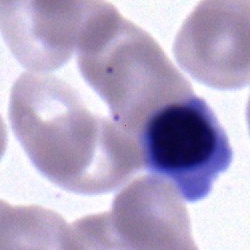
Cell = nucleated red blood cell.